Bone marrow smear · 250×250
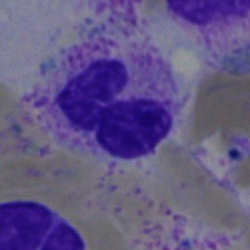
Cell type = neutrophil (segmented).